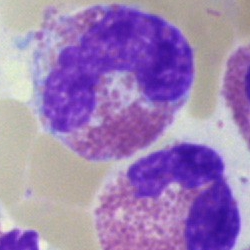
Cell — eosinophilic granulocyte.